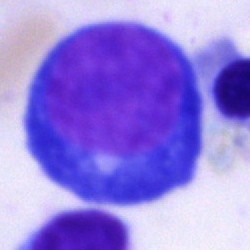

Morphological class = pronormoblast.